Bone marrow smear
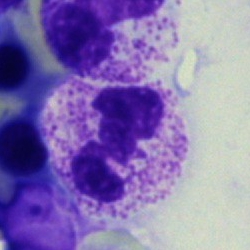Showing a polymorphonuclear neutrophil.